Bone marrow aspirate smear; May-Grünwald-Giemsa stain.
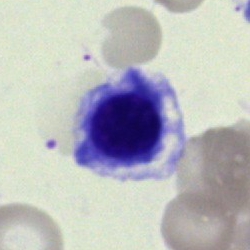 The cell type is erythroblast.